Bone marrow smear: 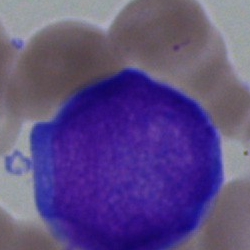
Cell at the center identified as a blast.